Bone marrow aspirate smear:
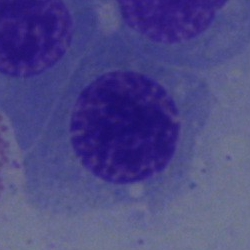 This is a nucleated red cell.